Bone marrow aspirate smear: 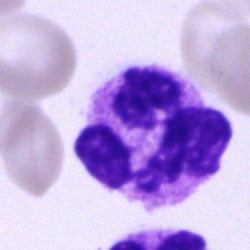

Impression → polymorphonuclear neutrophil.